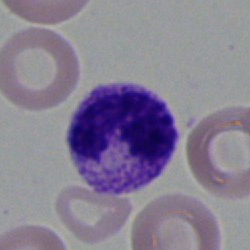 Bone marrow aspirate smear, cell at the center — segmented neutrophil.